MGG-stained. Brightfield, 40× oil-immersion objective. Bone marrow smear
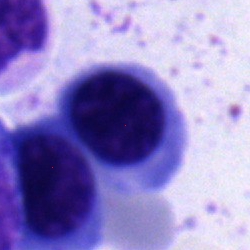

The cell is nucleated red blood cell.